Bone marrow aspirate smear.
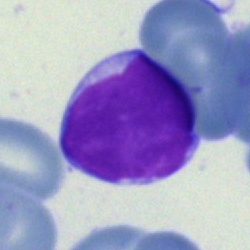The morphological class is lymphocyte.